May-Grünwald-Giemsa/Pappenheim stain. Bone marrow aspirate smear — 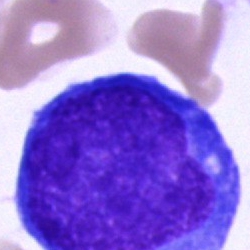 A blast.